Bone marrow aspirate smear
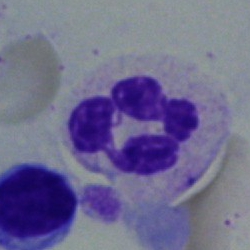

Showing a neutrophil (segmented).